Bone marrow aspirate smear · brightfield, 40× oil-immersion objective · Pappenheim-stained — 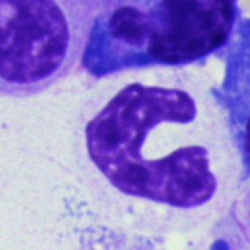Morphological class = neutrophil (band).